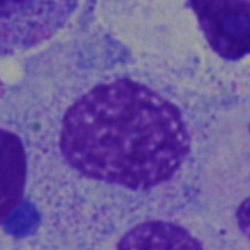
The cell type is artifact.